Brightfield, 40× oil-immersion objective · bone marrow aspirate smear:
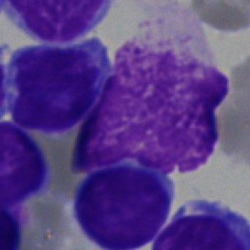
Impression → artifact.